Single-cell crop. Bone marrow smear. MGG-stained
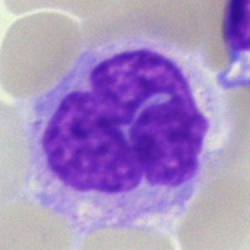

Monocyte.